Image size 250×250; bone marrow aspirate smear; brightfield microscopy, 40× oil immersion:
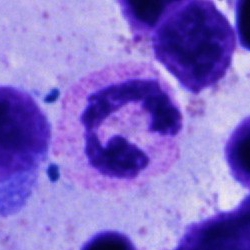This is a neutrophil (segmented).